Cell of interest centered in the field; bone marrow smear
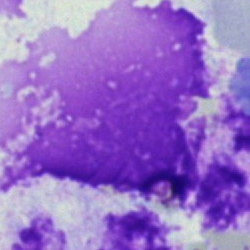
Impression → artefact.